Peripheral blood smear
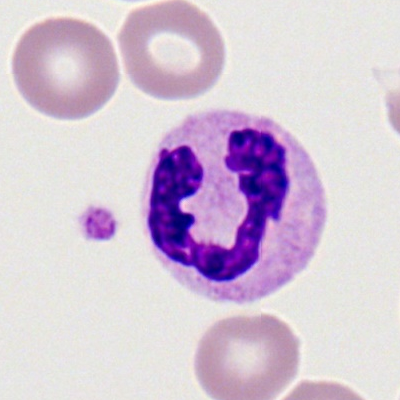

The cell shown is a segmented neutrophil.